Bone marrow smear:
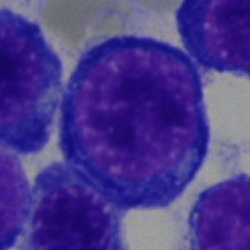Specimen: bone marrow smear.
Cell: normoblast.
Lineage: erythroid.